Bone marrow aspirate smear · Pappenheim-stained: 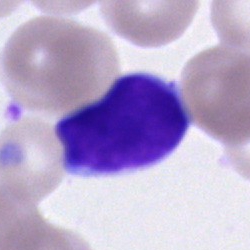
{"cell_type": "lymphocyte", "lineage": "lymphoid"}